Bone marrow smear.
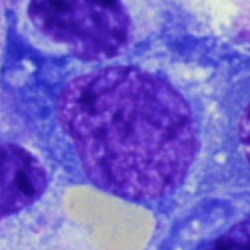

This is a plasma cell.